Peripheral blood smear:
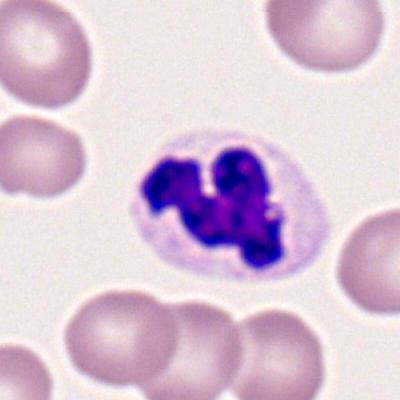
Cell type = neutrophil (segmented).